Bone marrow smear: 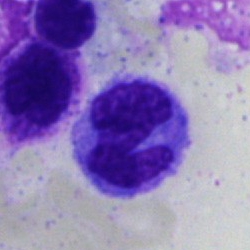 {"cell_type": "monocyte", "lineage": "myeloid"}